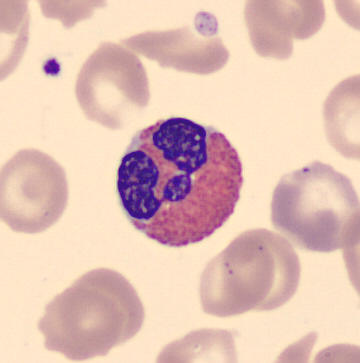

Specimen: peripheral blood smear.
Cell: eosinophilic granulocyte.
Lineage: myeloid.